Bone marrow smear
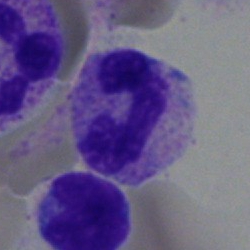A neutrophil (segmented).